Bone marrow smear
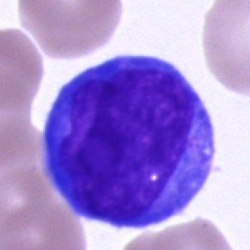
{"cell_type": "blast"}